Bone marrow aspirate smear:
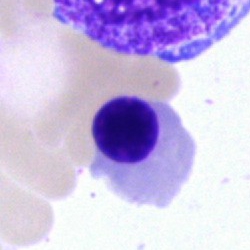

Cell — nucleated red cell.